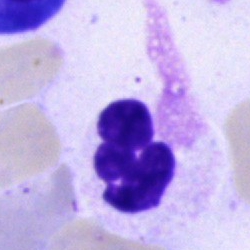

Specimen: bone marrow smear.
Cell: segmented neutrophil.